Cropped around one cell; bone marrow aspirate smear:
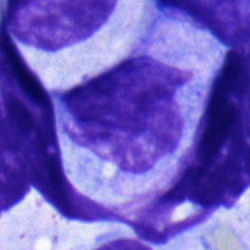Cell type = myelocyte.